Bone marrow smear
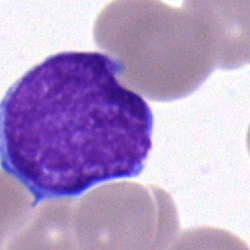
Morphology → blast cell.